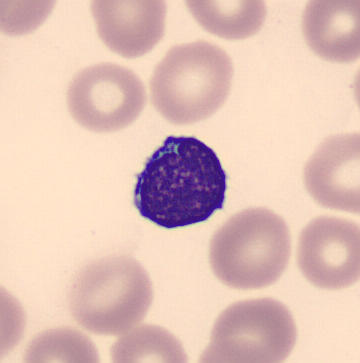

Acquisition: Peripheral blood smear. 360 by 363 pixels.
Morphological class: lymphocyte.